Bone marrow aspirate smear. May-Grünwald-Giemsa/Pappenheim stain
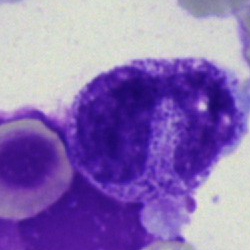Specimen: bone marrow aspirate smear.
Morphological class: neutrophil (band).